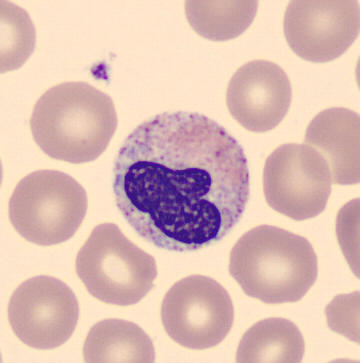Image: Peripheral blood film.
Q: Which cell type is shown here?
A: Neutrophil (band).